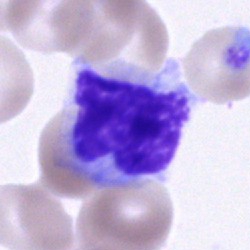

Cell — unidentifiable cell.